Bone marrow aspirate smear · Pappenheim-stained — 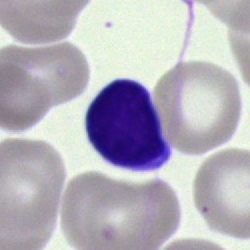 Cell type — lymphocyte.